250×250 · MGG-stained · bone marrow smear:
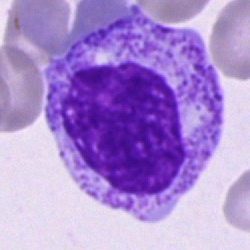

Q: Which cell type is shown here?
A: This is a promyelocyte.